250×250. Bone marrow smear.
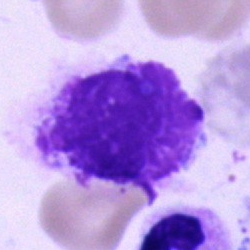
Specimen: bone marrow smear.
Morphological class: artifact.